Bone marrow aspirate smear. Cell of interest centered in the field. 40× oil immersion: 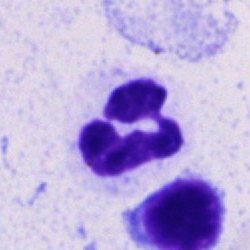 Morphological class: polymorphonuclear neutrophil.